Bone marrow smear — 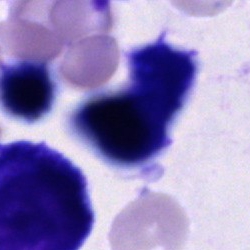
Specimen: bone marrow aspirate smear.
Cell: unidentifiable cell.